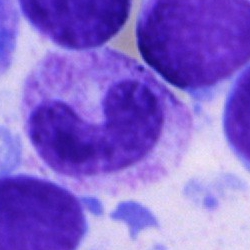 Specimen: bone marrow aspirate smear.
Morphological class: stab cell.
Lineage: myeloid.